Bone marrow aspirate smear:
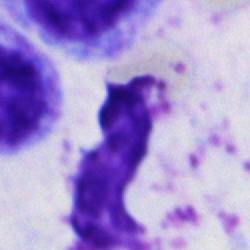
Impression → artefact.